Peripheral blood smear; Romanowsky stain; 400×400 — 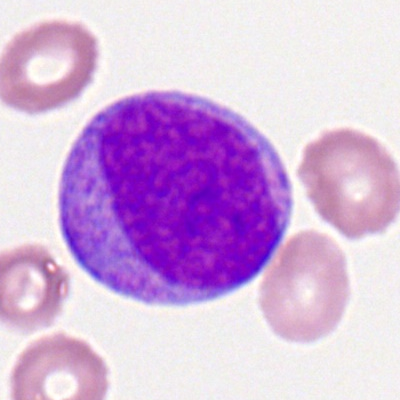Cell — myeloblast.